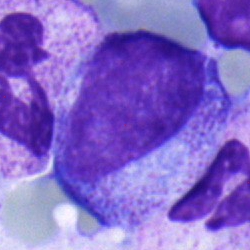
{"cell_type": "myelocyte"}